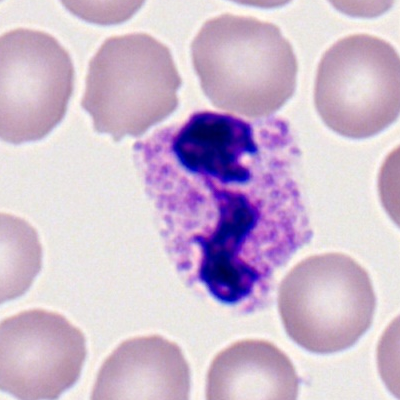

The cell shown is a neutrophil (segmented).